Bone marrow smear · 250 by 250 pixels:
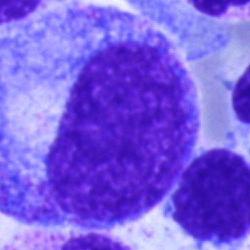

Q: What is the morphological classification of this cell?
A: It is a promyelocyte.